May-Grünwald-Giemsa stain. 250 by 250 pixels. Bone marrow aspirate smear: 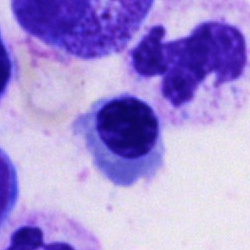
Q: What is shown here?
A: It is a normoblast.